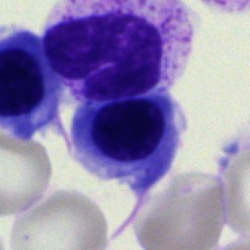
The morphological class is nucleated red blood cell.